Bone marrow smear · May-Grünwald-Giemsa/Pappenheim stain
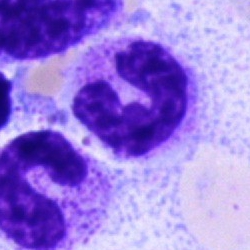
The cell is segmented neutrophil.